Bone marrow aspirate smear — 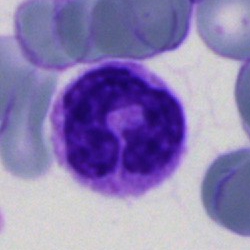

Impression → segmented neutrophil.